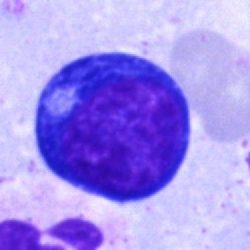Q: What type of cell is this?
A: It is a proerythroblast.